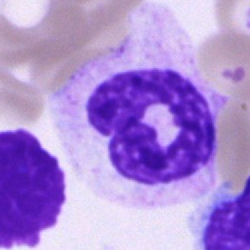Morphology — band neutrophil.